Bone marrow aspirate smear.
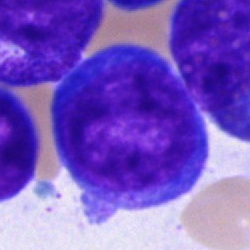 Q: What cell is this?
A: It is a blast cell.